Bone marrow aspirate smear.
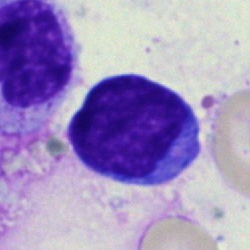Morphological class — lymphocyte.